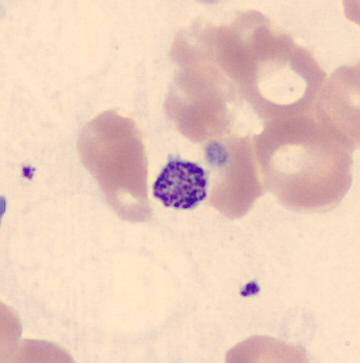 Identified as a platelet (thrombocyte).
Image: Peripheral blood smear.